Bone marrow aspirate smear: 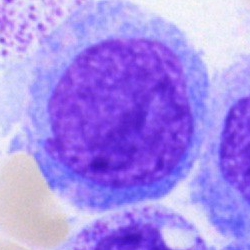This is a blast cell.